Bone marrow aspirate smear.
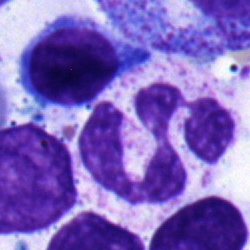 Q: What is shown here?
A: Segmented neutrophil.